Bone marrow smear; image size 250×250: 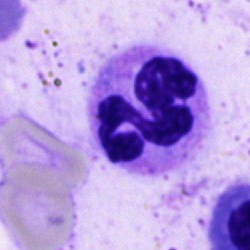
Classification: segmented neutrophil.